May-Grünwald-Giemsa stain; bone marrow aspirate smear:
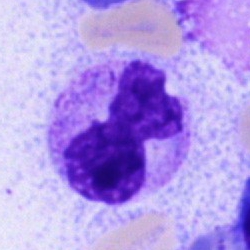Q: What type of cell is this?
A: This is a segmented neutrophil.